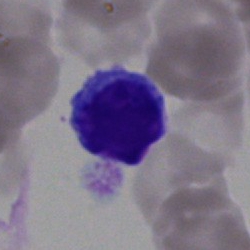Specimen: bone marrow smear.
Cell type: lymphocyte.
Lineage: lymphoid.